Bone marrow aspirate smear: 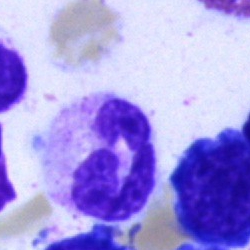This is a polymorphonuclear neutrophil.